Bone marrow smear: 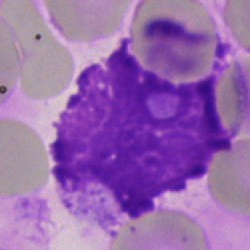 Specimen: bone marrow smear.
Classification: artifact.